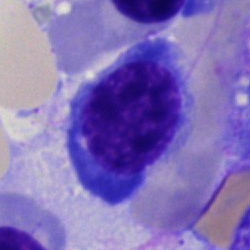Cell type — normoblast.